May-Grünwald-Giemsa/Pappenheim stain. Bone marrow aspirate smear — 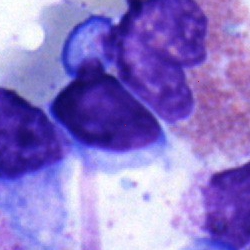
A lymphocyte.